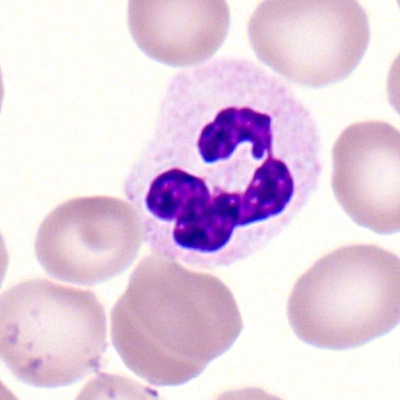 Classification — segmented neutrophil.